Field centered on one cell · bone marrow aspirate smear:
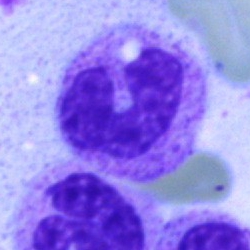 Q: What is the morphological classification of this cell?
A: Band neutrophil.